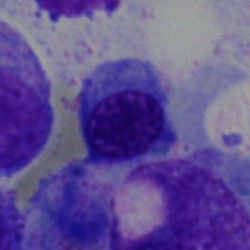

{"cell_type": "nucleated red cell", "lineage": "erythroid"}